Bone marrow aspirate smear.
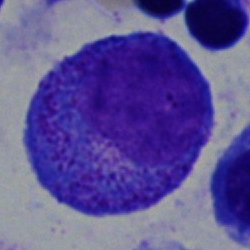 A promyelocyte.